Field centered on one cell. Bone marrow smear.
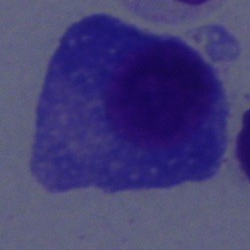Specimen: bone marrow smear.
Cell: plasma cell.
Lineage: lymphoid.